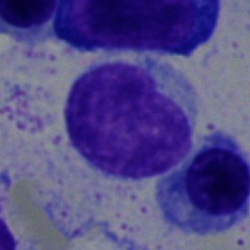

Specimen: bone marrow smear.
Cell: lymphocyte.
Lineage: lymphoid.